Bone marrow smear. Field centered on one cell: 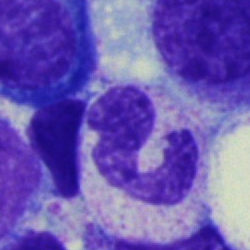Cell type: segmented neutrophil.